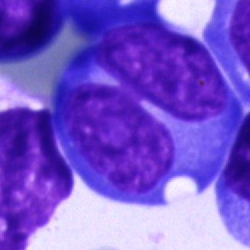Cell — blast cell.